Field centered on one cell. Pappenheim-stained. Bone marrow smear
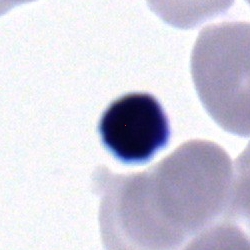 Classification = lymphocyte.